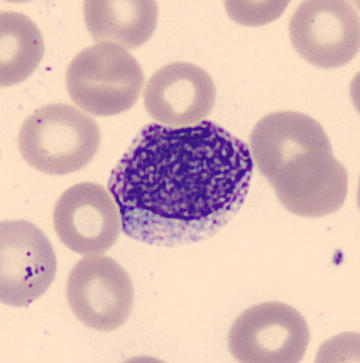 Peripheral blood film.

Q: What is shown here?
A: This is a myelocyte.